Bone marrow aspirate smear:
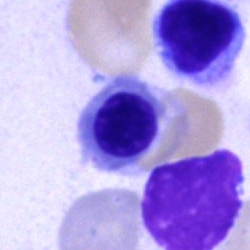 Morphology — normoblast.